Bone marrow aspirate smear; field centered on one cell — 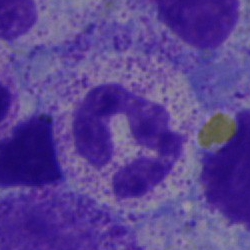
Q: What is the morphological classification of this cell?
A: It is a neutrophil (segmented).